Peripheral blood smear
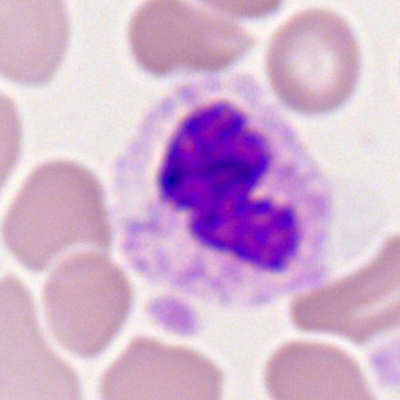 {"cell_type": "segmented neutrophil", "lineage": "myeloid"}